Bone marrow aspirate smear — 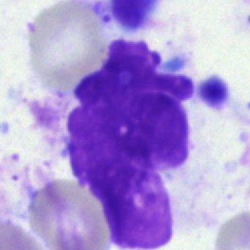
Q: What is shown here?
A: It is an artifact.